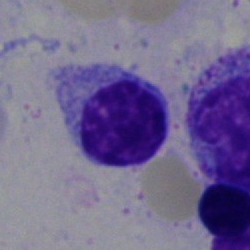Bone marrow aspirate smear, cell at the center — lymphocyte.